Bone marrow smear — 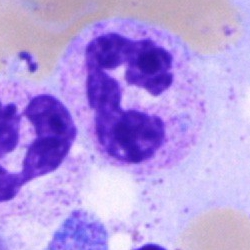

{"cell_type": "segmented neutrophil"}